Bone marrow smear. Cell of interest centered in the field. 40× oil immersion: 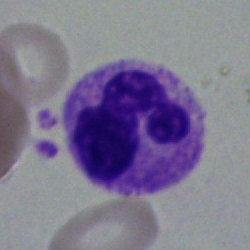
Cell type = polymorphonuclear neutrophil.